Bone marrow smear:
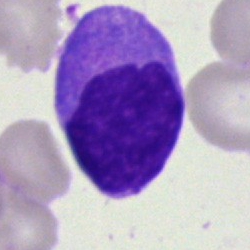

Q: What cell is this?
A: A lymphocyte.